Bone marrow aspirate smear — 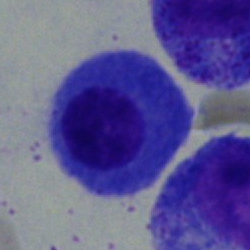
A plasma cell.